Bone marrow aspirate smear: 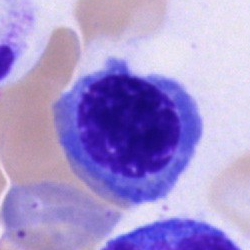Cell at the center identified as an erythroblast.